Pappenheim-stained. Field centered on one cell. Bone marrow smear:
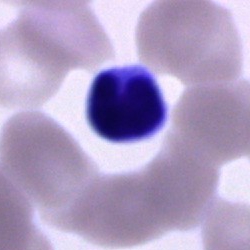

Specimen: bone marrow aspirate smear.
Cell: unidentifiable cell.